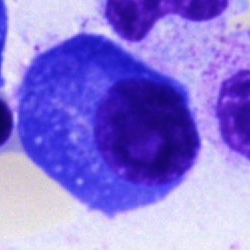 Plasmacyte.